Bone marrow smear:
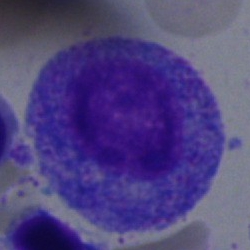
Morphological class — progranulocyte.